Bone marrow smear — 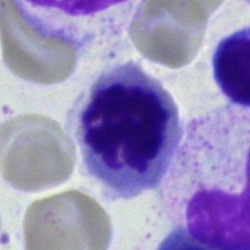 Cell: erythroblast.